40× objective, oil immersion · bone marrow aspirate smear.
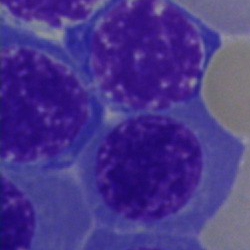 Impression — nucleated red blood cell.